Field centered on one cell. 40× objective, oil immersion. Bone marrow smear: 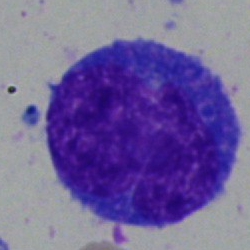
The classification is blast.